Bone marrow aspirate smear.
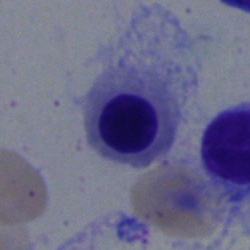

Classification = normoblast.